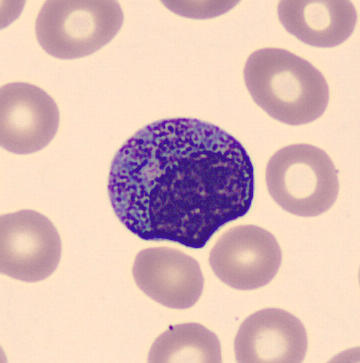
Preparation: Peripheral blood smear.

Showing a myelocyte.